Bone marrow aspirate smear: 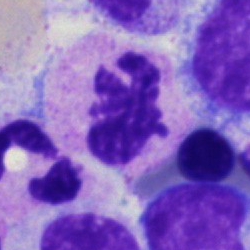
Morphology → polymorphonuclear neutrophil.